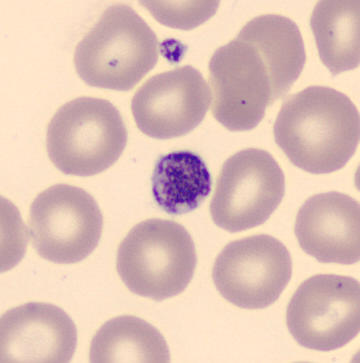 Cell type: thrombocyte.